Cropped around one cell; 250×250; bone marrow aspirate smear
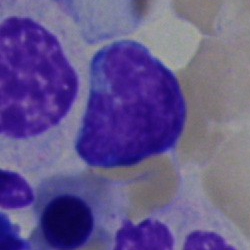 Specimen: bone marrow aspirate smear.
Morphological class: lymphocyte.